Brightfield microscopy, 40× oil immersion; bone marrow smear: 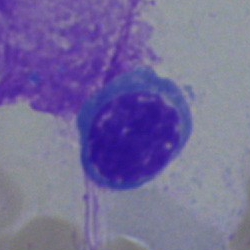 Nucleated red blood cell.